Bone marrow aspirate smear.
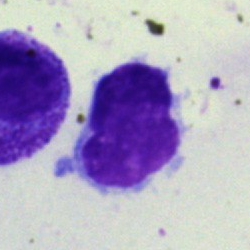Q: Identify the cell.
A: This is a lymphocyte.